Bone marrow smear — 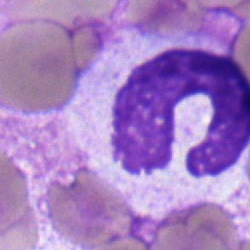Q: What cell is this?
A: A band neutrophil.